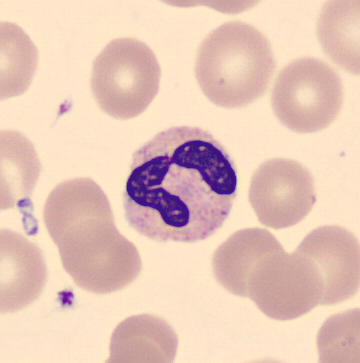
Cell at the center identified as a polymorphonuclear neutrophil.
Preparation: Peripheral blood smear · 360×363 px.